Bone marrow aspirate smear. MGG-stained. Cropped around one cell
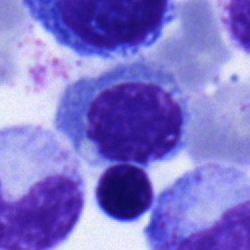
Morphology consistent with a nucleated red cell.